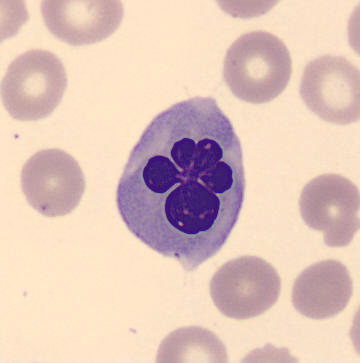
Specimen: peripheral blood film.
Morphological class: nucleated red cell.
Lineage: erythroid.